Bone marrow aspirate smear. Image size 250×250:
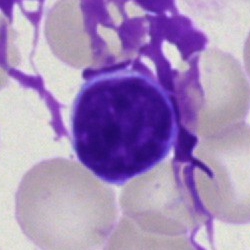
Specimen: bone marrow aspirate smear.
Classification: lymphocyte.
Lineage: lymphoid.